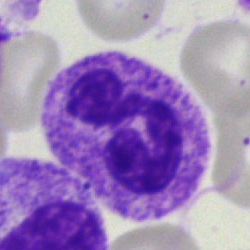Q: What cell is this?
A: It is a polymorphonuclear neutrophil.